Bone marrow aspirate smear. May-Grünwald-Giemsa stain
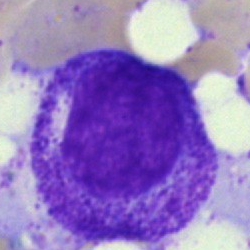Promyelocyte.